Bone marrow smear. 40× objective, oil immersion — 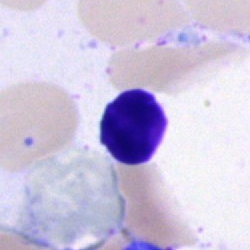
Cell type — artifact.